Bone marrow aspirate smear.
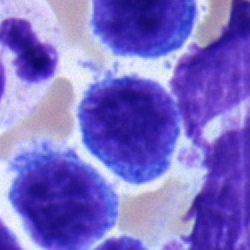

Specimen: bone marrow aspirate smear.
Cell: lymphocyte.
Lineage: lymphoid.